Bone marrow aspirate smear
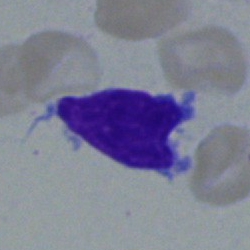
Cell type — lymphocyte.